Bone marrow smear — 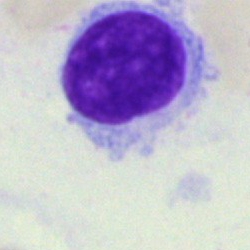

This is a hairy cell.